Bone marrow aspirate smear.
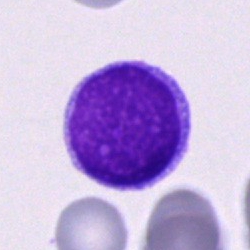 Cell at the center identified as a blast.